Peripheral blood smear — 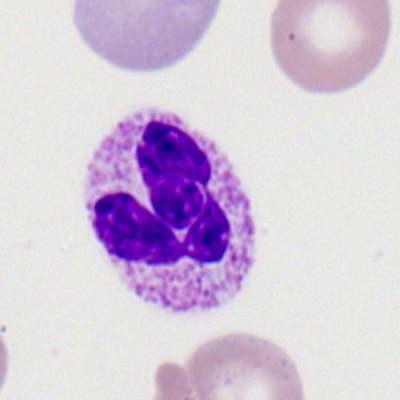
Q: What is the morphological classification of this cell?
A: This is a segmented neutrophil.